400×400 px · peripheral blood film — 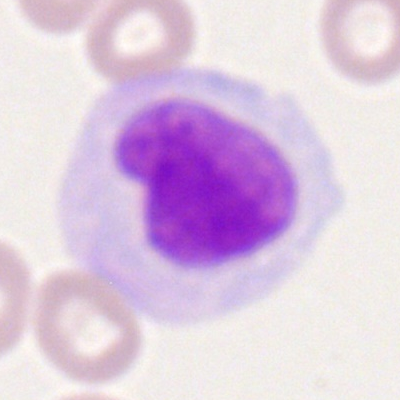
The morphological class is monocyte.